Bone marrow smear — 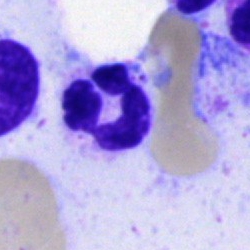

Morphological class — segmented neutrophil.